Bone marrow smear · 250×250 · Pappenheim-stained
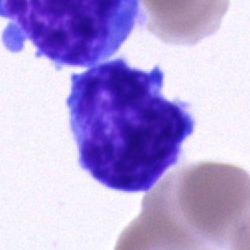

Impression → blast.